Bone marrow smear; 40× oil immersion.
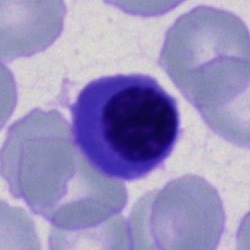
Q: What cell is this?
A: This is a nucleated red blood cell.